Peripheral blood smear:
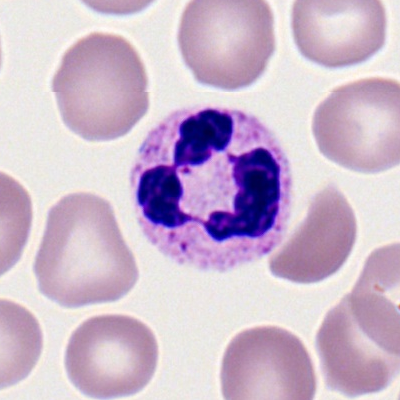 Q: What is the morphological classification of this cell?
A: Polymorphonuclear neutrophil.